Bone marrow aspirate smear; cropped around one cell:
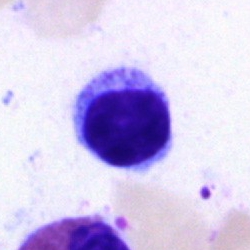Morphological class = lymphocyte.